Peripheral blood film · 400×400 px
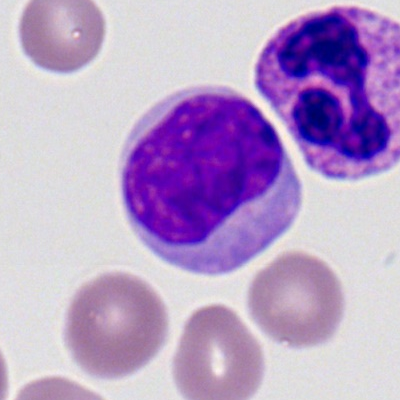

Impression → lymphocyte.